Peripheral blood film; 360 by 363 pixels: 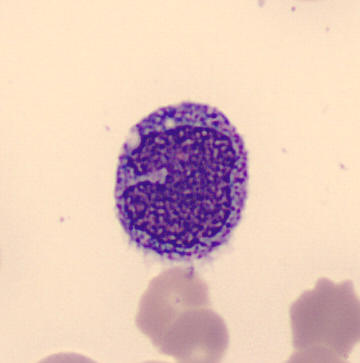{"cell_type": "monocyte"}